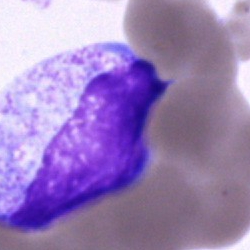Morphology — promyelocyte.